Bone marrow aspirate smear
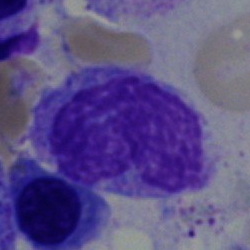

A monocyte.